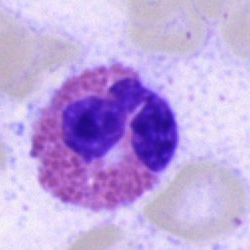
Q: What is shown here?
A: An eosinophil.